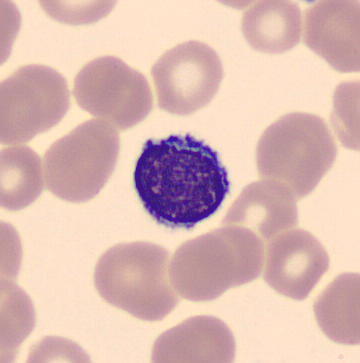
Cell: lymphocyte.
Preparation: Peripheral blood film. MGG stain.